Bone marrow smear.
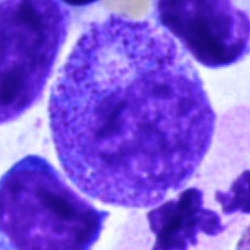Cell type = promyelocyte.